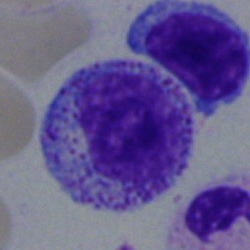 This is a myelocyte.